Bone marrow aspirate smear.
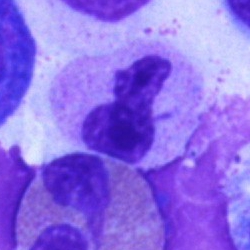

Specimen: bone marrow aspirate smear.
Cell: polymorphonuclear neutrophil.
Lineage: myeloid.